Bone marrow smear: 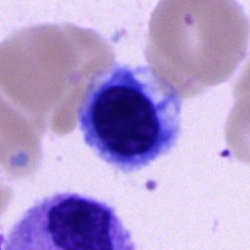 {"cell_type": "normoblast"}